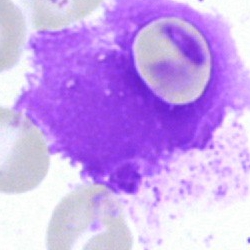
Morphological class = artefact.